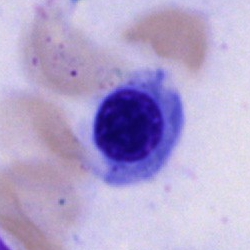

Single-cell crop from a bone marrow smear: nucleated red cell.